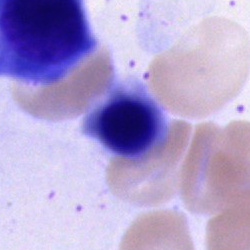
Classification: erythroblast.